Bone marrow aspirate smear · cropped around one cell.
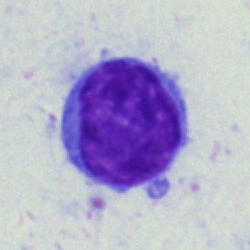 Q: Which cell type is shown here?
A: A lymphocyte.